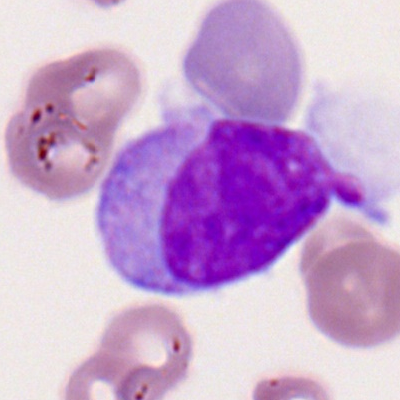
{"cell_type": "monocyte"}